Bone marrow smear.
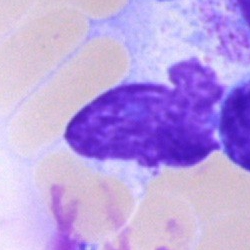Specimen: bone marrow smear.
Classification: artefact.